Bone marrow aspirate smear: 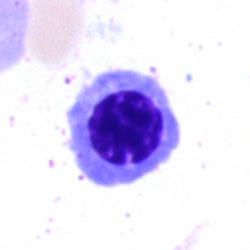
The cell is nucleated red blood cell.